250×250 px. Bone marrow aspirate smear — 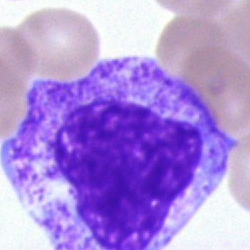Morphology — myelocyte.